Bone marrow aspirate smear.
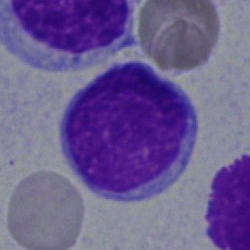

Morphology — lymphocyte.